Brightfield, 40× oil-immersion objective · bone marrow smear
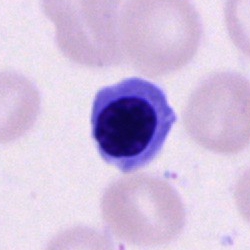 Specimen: bone marrow smear.
Cell: nucleated red blood cell.
Lineage: erythroid.